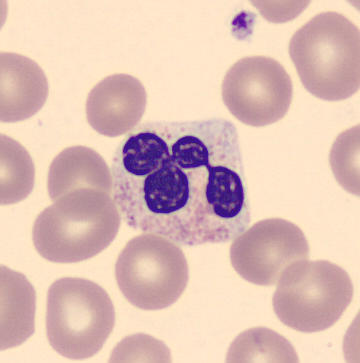Q: Which cell type is shown here?
A: A neutrophil (segmented).